Bone marrow smear
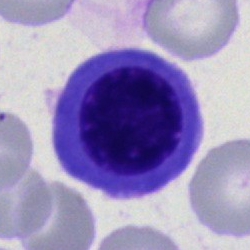 Morphology consistent with a nucleated red blood cell.